Bone marrow aspirate smear:
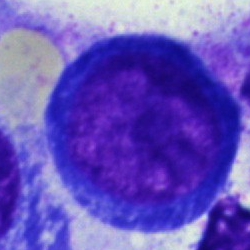

Q: What type of cell is this?
A: A pronormoblast.